40× oil immersion · bone marrow aspirate smear
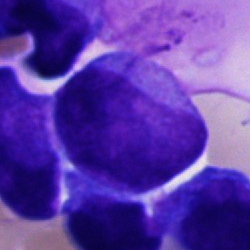
Specimen: bone marrow smear.
Cell: blast cell.